Bone marrow smear; 250×250: 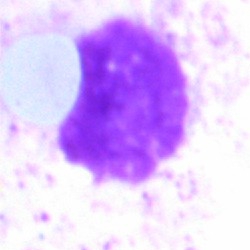Specimen: bone marrow aspirate smear.
Cell type: artifact.